Bone marrow aspirate smear:
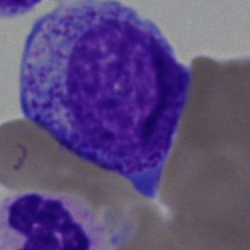 Classification: stab cell.